Bone marrow aspirate smear:
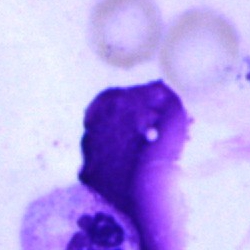Cell type: artifact.